40× objective, oil immersion · field centered on one cell · bone marrow aspirate smear
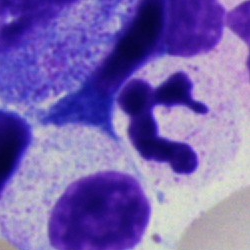 Classification = polymorphonuclear neutrophil.